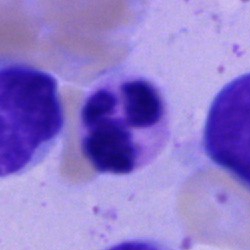 Morphology consistent with a polymorphonuclear neutrophil.